Bone marrow aspirate smear:
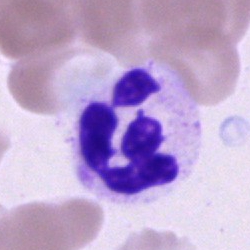

Cell type: polymorphonuclear neutrophil.